Field centered on one cell. Bone marrow smear: 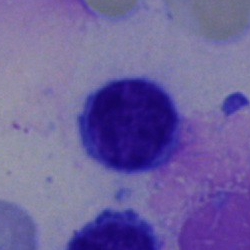

Q: What is the morphological classification of this cell?
A: A lymphocyte.